Peripheral blood smear: 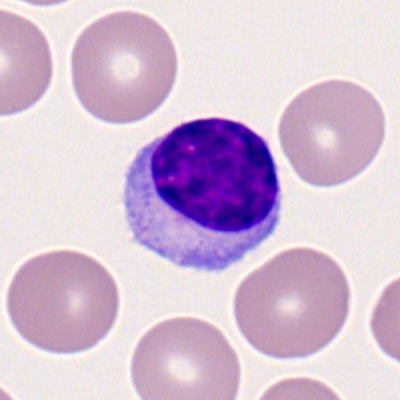

Morphology consistent with a typical lymphocyte.